Bone marrow aspirate smear · May-Grünwald-Giemsa/Pappenheim stain.
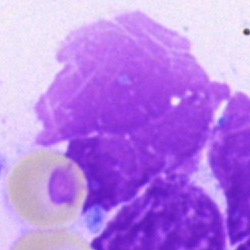

Showing an artefact.